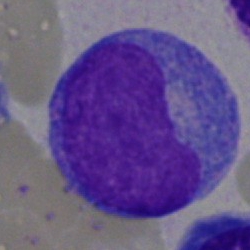 Showing a promyelocyte.